Bone marrow smear
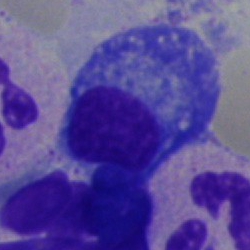
Specimen: bone marrow smear.
Cell: plasma cell.
Lineage: lymphoid.